Bone marrow smear. 250×250. 40× oil immersion: 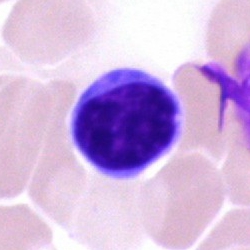 Classification: lymphocyte.